Bone marrow aspirate smear.
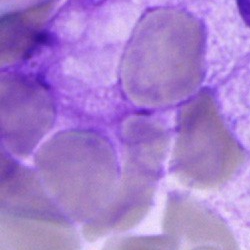
Morphology consistent with an artefact.